Bone marrow aspirate smear · May-Grünwald-Giemsa/Pappenheim stain: 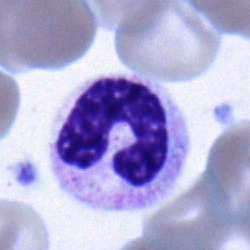The cell shown is a band-form neutrophil.